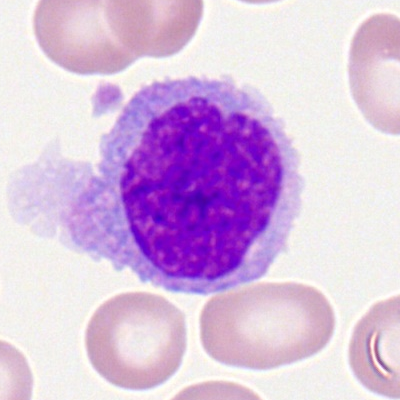 Specimen: peripheral blood film.
Cell type: monocyte.